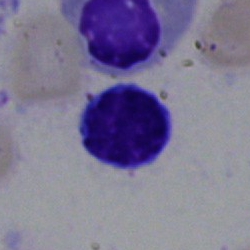
The cell is lymphocyte.